Image size 250×250 · bone marrow smear.
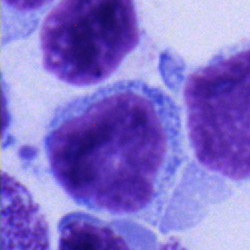 Cell = lymphocyte.